MGG stain · peripheral blood film · CellaVision DM96 digital cell image:
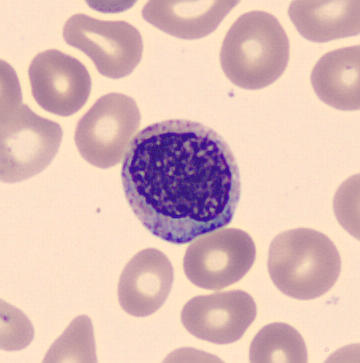 Impression → myelocyte.